40× objective, oil immersion. Bone marrow aspirate smear:
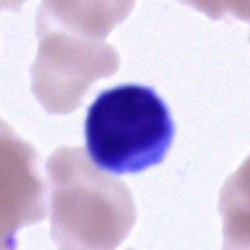Specimen: bone marrow aspirate smear.
Cell type: lymphocyte.
Lineage: lymphoid.